Bone marrow smear — 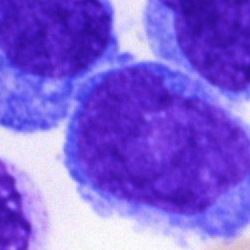Morphological class — blast cell.